Pappenheim-stained; bone marrow smear:
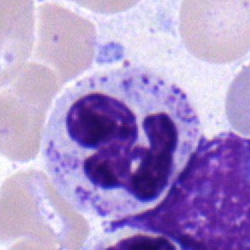{"cell_type": "polymorphonuclear neutrophil", "lineage": "myeloid"}